Bone marrow aspirate smear · cropped around one cell
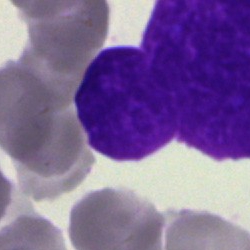

Cell: artefact.